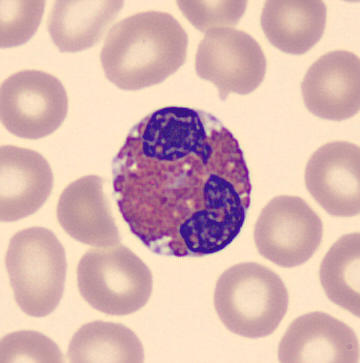
Cell at the center identified as an eosinophil.